250×250 · bone marrow aspirate smear: 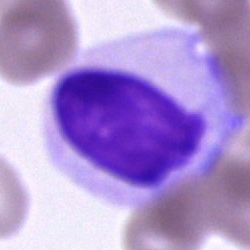

Classification = unidentifiable cell.